MGG-stained. Bone marrow aspirate smear. Brightfield microscopy, 40× oil immersion
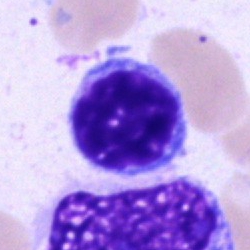 Cell at the center identified as a lymphocyte.